Peripheral blood smear.
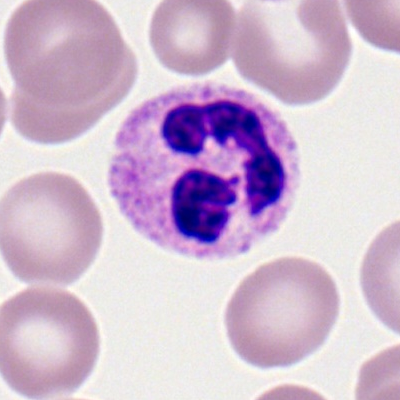

A segmented neutrophil.